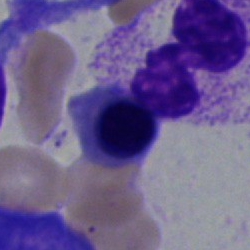

The morphological class is erythroblast.